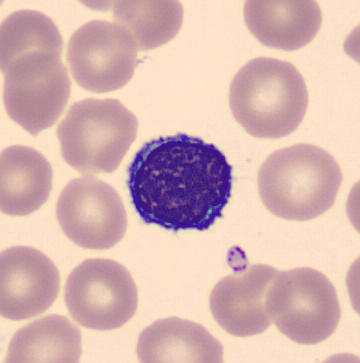Specimen: peripheral blood smear.
Classification: lymphocyte.
Lineage: lymphoid.